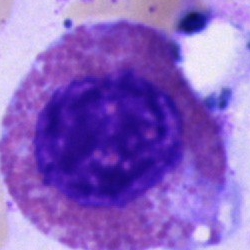

Cell type — eosinophilic granulocyte.